Bone marrow aspirate smear: 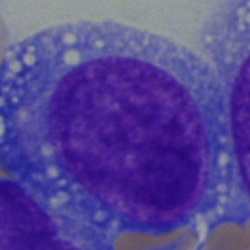

Q: What cell is this?
A: It is a blast cell.